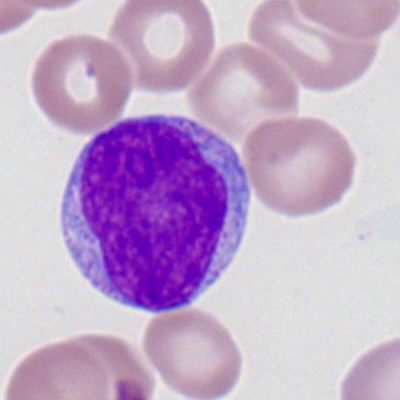
Q: What type of cell is this?
A: A myeloblast.